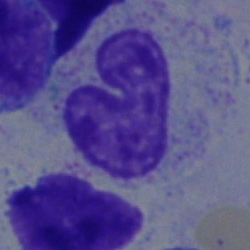Specimen: bone marrow smear.
Cell: stab cell.
Lineage: myeloid.